Bone marrow smear:
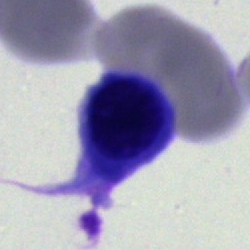 Morphology → normoblast.